Bone marrow smear.
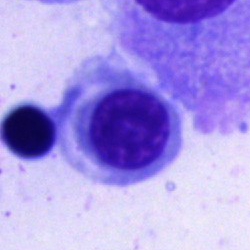The cell shown is an erythroblast.